Bone marrow smear:
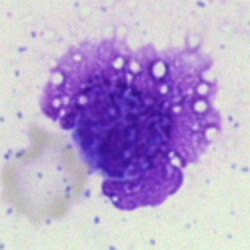 Morphology → artefact.